Bone marrow smear
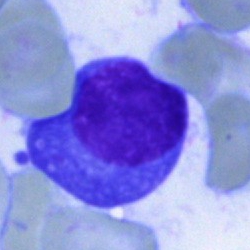
Specimen: bone marrow aspirate smear.
Morphological class: plasmacyte.
Lineage: lymphoid.